Bone marrow aspirate smear.
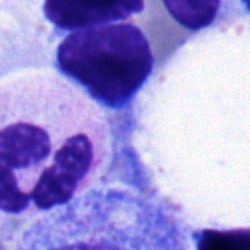{"cell_type": "lymphocyte"}